Single-cell crop · bone marrow smear — 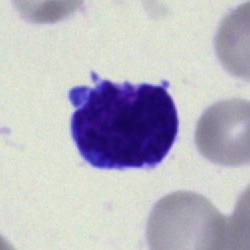
Showing a blast.